Bone marrow smear
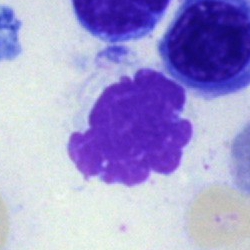Q: What is shown here?
A: An artifact.